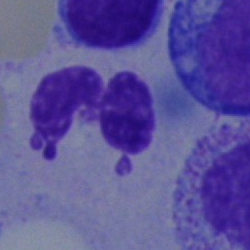

This is a segmented neutrophil.